Single-cell crop · image size 250×250 · bone marrow aspirate smear — 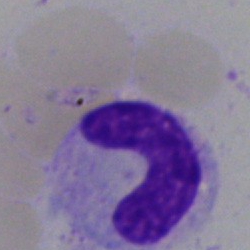 Classification — band neutrophil.